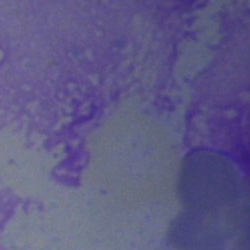 Q: What is shown here?
A: This is an artifact.